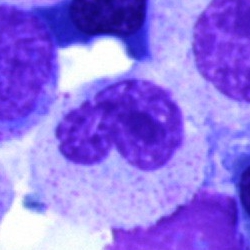Q: What is the morphological classification of this cell?
A: This is a stab cell.